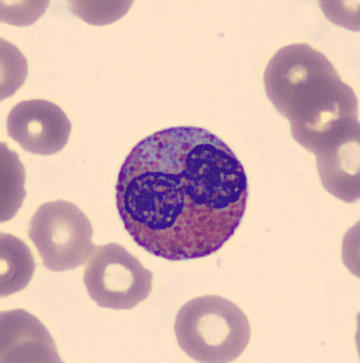

Cell type — eosinophil.